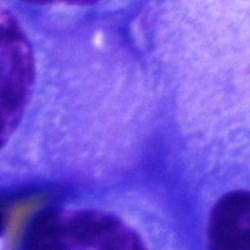

Q: What is shown here?
A: A plasmacyte.